Pappenheim-stained; 250×250 px; bone marrow aspirate smear — 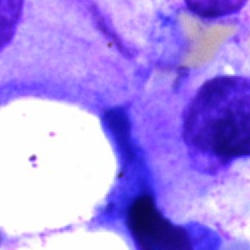Morphological class = artefact.